40× oil immersion; bone marrow smear.
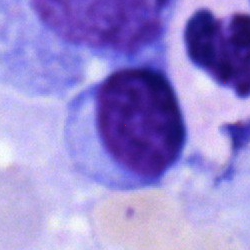
Cell at the center identified as a lymphocyte.